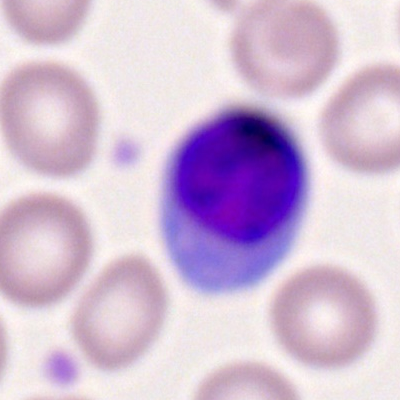

This is a typical lymphocyte.